Bone marrow smear — 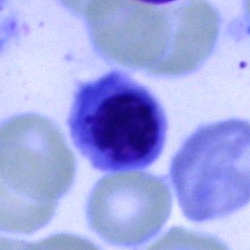 Impression → nucleated red blood cell.